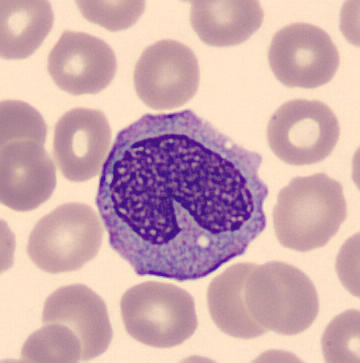
Specimen: peripheral blood film.
Cell type: monocyte.
Lineage: myeloid.